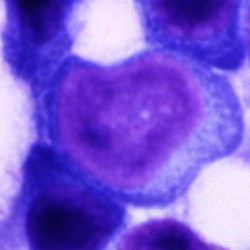 Specimen: bone marrow smear.
Cell: proerythroblast.
Lineage: erythroid.